May-Grünwald-Giemsa/Pappenheim stain. Bone marrow aspirate smear:
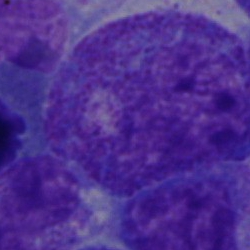 Specimen: bone marrow smear.
Cell: progranulocyte.
Lineage: myeloid.